Bone marrow smear:
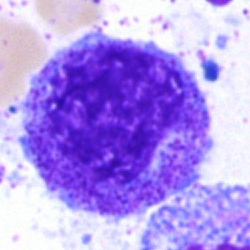

Q: What is the morphological classification of this cell?
A: A myelocyte.